Bone marrow smear
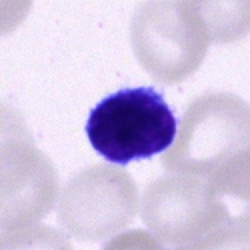Cell type — lymphocyte.